Bone marrow aspirate smear:
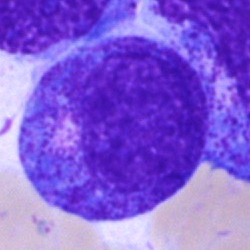

Morphology → progranulocyte.